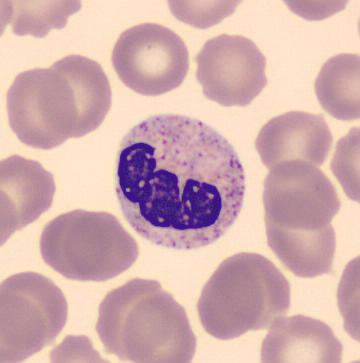
Q: Which cell type is shown here?
A: It is a segmented neutrophil.